Bone marrow smear: 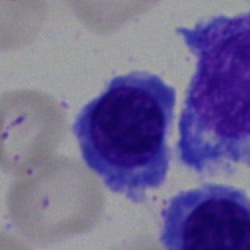 Impression — nucleated red cell.